Bone marrow smear · May-Grünwald-Giemsa stain — 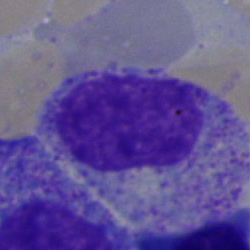 The cell shown is a myelocyte.